Bone marrow smear: 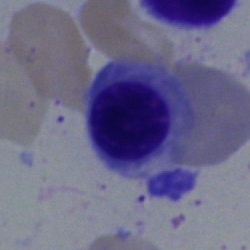

Specimen: bone marrow aspirate smear.
Cell: nucleated red cell.
Lineage: erythroid.